Bone marrow smear:
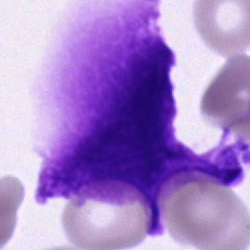 Cell type: unidentifiable cell.